Bone marrow smear.
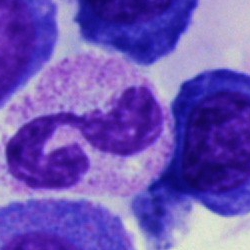 The cell shown is a neutrophil (segmented).